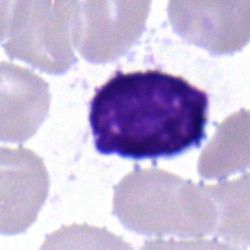
Cell type — lymphocyte.